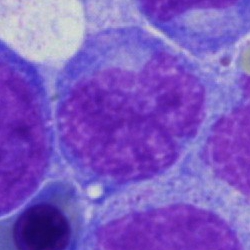 Showing a monocyte.